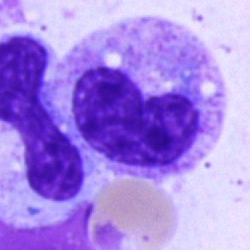
Morphological class = metamyelocyte.